Bone marrow smear:
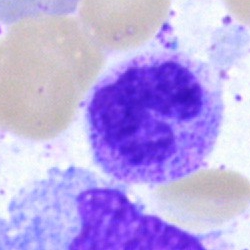
{"cell_type": "metamyelocyte"}